Bone marrow aspirate smear:
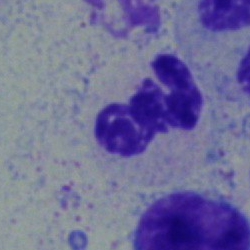
Classification: segmented neutrophil.